250×250 px; bone marrow aspirate smear; MGG-stained:
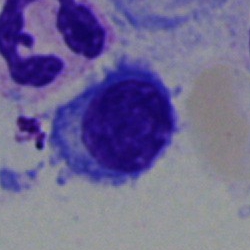

The cell is plasma cell.